Bone marrow smear · 250 by 250 pixels:
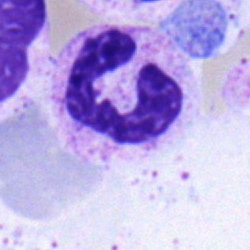This is a neutrophil (segmented).